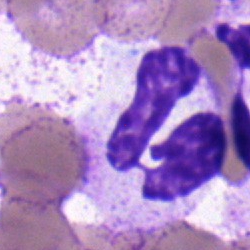

The cell is neutrophil (segmented).